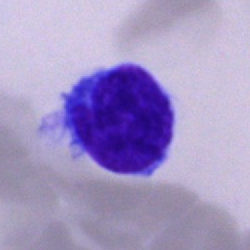
A lymphocyte.